Brightfield, 40× oil-immersion objective; field centered on one cell; bone marrow smear.
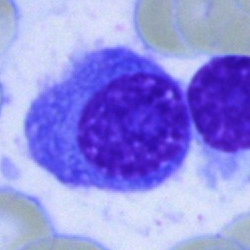
Cell at the center identified as a plasmacyte.